Bone marrow aspirate smear — 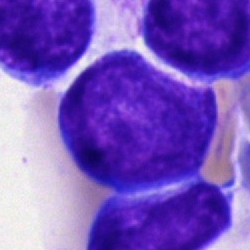
{"cell_type": "blast"}